Bone marrow aspirate smear; cropped around one cell; 250×250 px
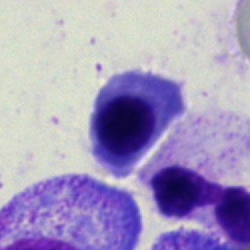

Q: What is shown here?
A: This is a nucleated red blood cell.